Bone marrow smear; May-Grünwald-Giemsa stain
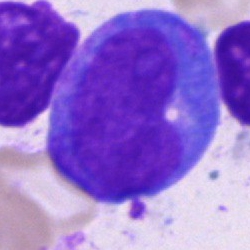

Cell = promyelocyte.